Bone marrow aspirate smear; brightfield, 40× oil-immersion objective; 250×250 px:
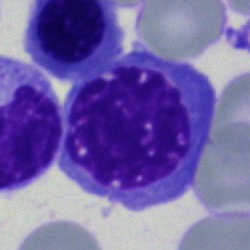

{"cell_type": "erythroblast", "lineage": "erythroid"}